May-Grünwald-Giemsa stain. Bone marrow smear — 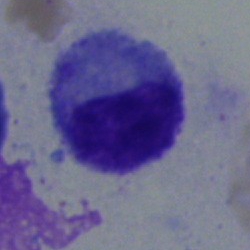

Showing a metamyelocyte.